Bone marrow aspirate smear — 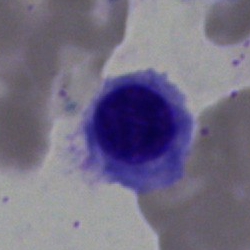
Showing a normoblast.